Bone marrow aspirate smear — 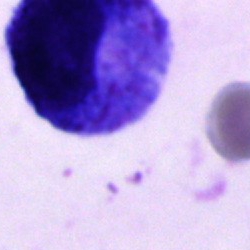This is a progranulocyte.